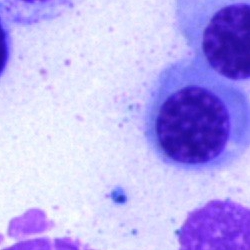 Cell: nucleated red blood cell.